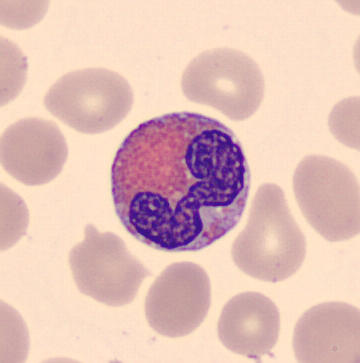
Classification = eosinophilic granulocyte. Acquisition: Peripheral blood smear.